Bone marrow aspirate smear. May-Grünwald-Giemsa stain — 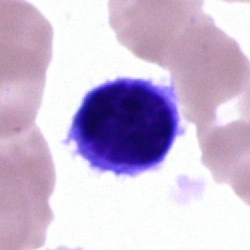Q: What is the morphological classification of this cell?
A: Lymphocyte.